Single-cell crop · 250 by 250 pixels · bone marrow aspirate smear:
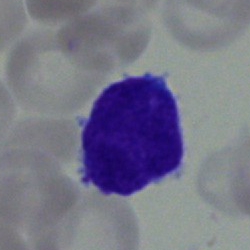 The classification is blast.